Bone marrow smear:
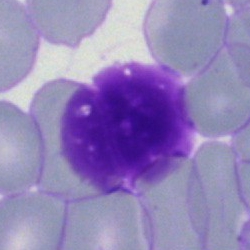 Specimen: bone marrow smear.
Cell: artefact.